Bone marrow smear: 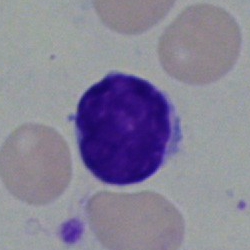

Morphology — lymphocyte.